Bone marrow aspirate smear — 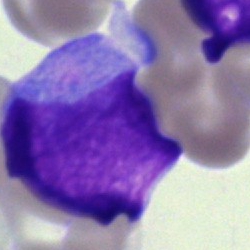

This is a blast cell.